Bone marrow smear · brightfield, 40× oil-immersion objective · 250×250 px:
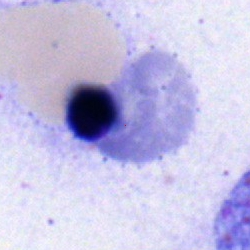

Specimen: bone marrow aspirate smear.
Classification: erythroblast.